Bone marrow aspirate smear:
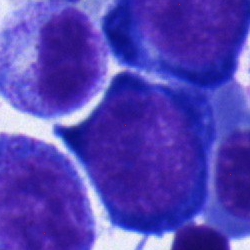Impression — pronormoblast.